Bone marrow smear: 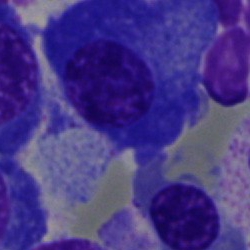 This is a plasma cell.